250×250 px; bone marrow aspirate smear: 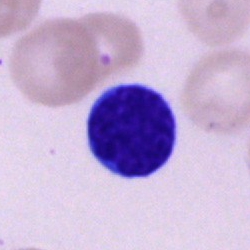 Cell = polymorphonuclear neutrophil.